Bone marrow smear:
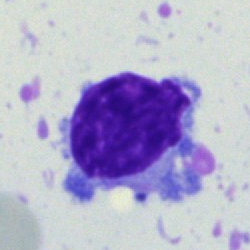
Morphological class: lymphocyte.